Bone marrow aspirate smear — 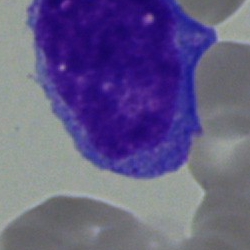
Cell at the center identified as a blast.